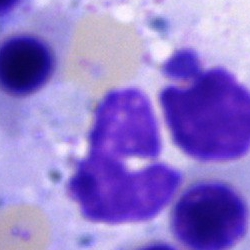 Cell type: artefact.